Peripheral blood film:
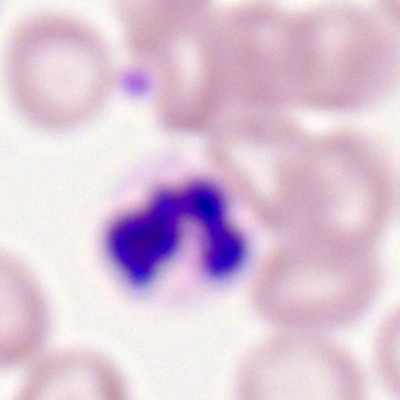
Cell at the center identified as a segmented neutrophil.